Bone marrow aspirate smear:
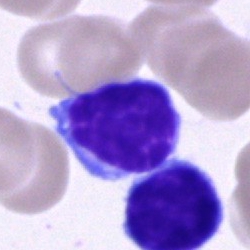The cell shown is a lymphocyte.